100× oil immersion. Peripheral blood smear
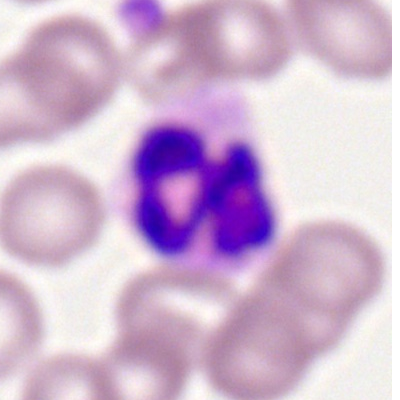
A segmented neutrophil.